Bone marrow smear.
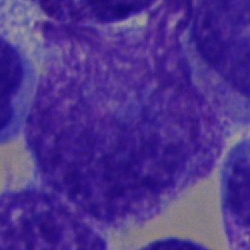 Q: What is shown here?
A: An artefact.